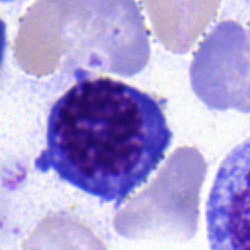 This is a normoblast.